Bone marrow smear
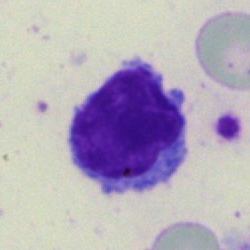

Impression — lymphocyte.